May-Grünwald-Giemsa stain · bone marrow smear: 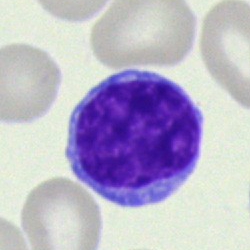

Q: What is the morphological classification of this cell?
A: Lymphocyte.